Bone marrow aspirate smear
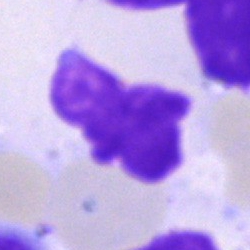Morphology — artifact.